Bone marrow smear.
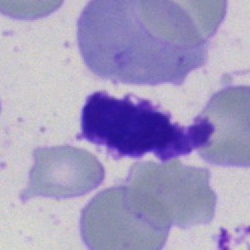
Morphological class: artifact.